Bone marrow aspirate smear: 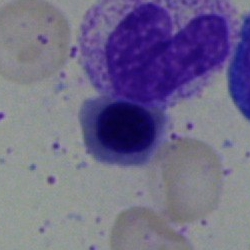Specimen: bone marrow smear.
Cell: normoblast.